Bone marrow aspirate smear.
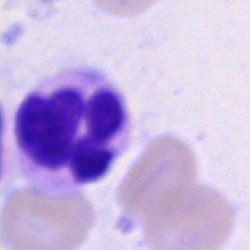

Q: What cell is this?
A: Polymorphonuclear neutrophil.